Bone marrow smear; Pappenheim-stained; single-cell crop — 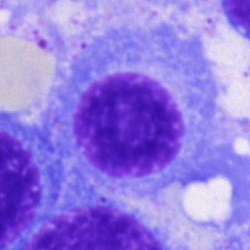 Morphology consistent with a plasmacyte.